Bone marrow smear. Cell of interest centered in the field. May-Grünwald-Giemsa stain: 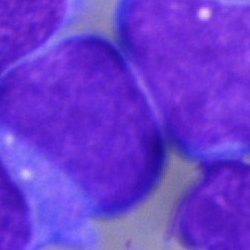

Q: What cell is this?
A: This is a blast.